Bone marrow smear; brightfield microscopy, 40× oil immersion.
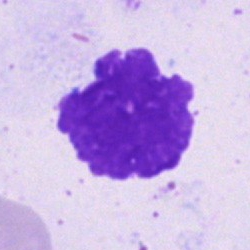Q: What is shown here?
A: Artifact.